Single-cell crop; bone marrow aspirate smear:
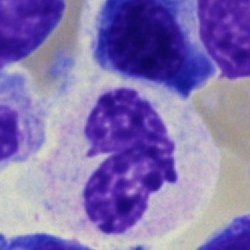
Q: Which cell type is shown here?
A: It is a neutrophil (band).